Bone marrow aspirate smear — 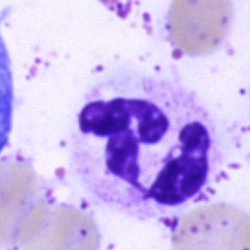

The classification is segmented neutrophil.